Bone marrow aspirate smear: 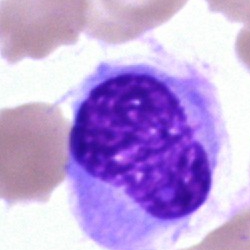
{"cell_type": "hairy cell"}